Brightfield, 40× oil-immersion objective; bone marrow aspirate smear; 250×250 — 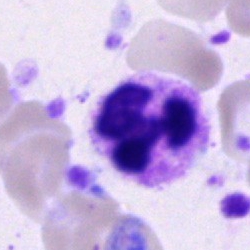
Showing a segmented neutrophil.